Bone marrow smear: 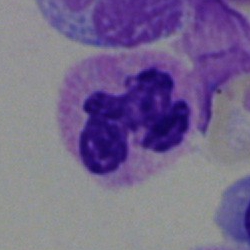

Q: What is the morphological classification of this cell?
A: This is a neutrophil (segmented).